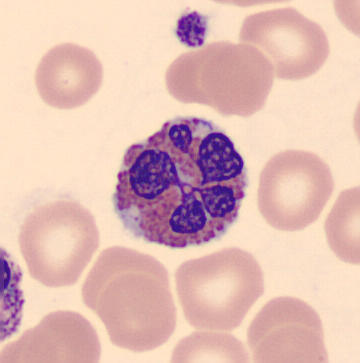
Specimen: peripheral blood smear.
Cell type: eosinophilic granulocyte.